40× objective, oil immersion. Bone marrow smear: 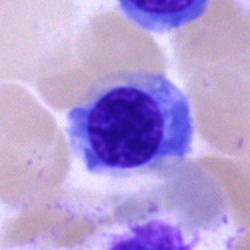Q: What is shown here?
A: This is an erythroblast.